Bone marrow smear. Brightfield microscopy, 40× oil immersion:
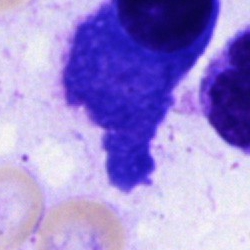
A plasmacyte.